Bone marrow aspirate smear; Pappenheim-stained; single-cell crop:
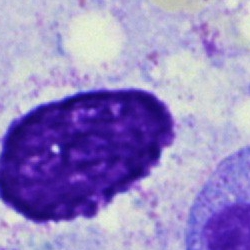Q: What is shown here?
A: Artifact.